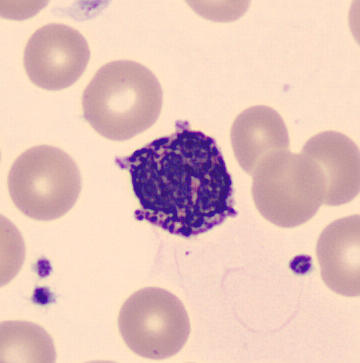Cell = basophilic granulocyte.